Bone marrow smear; image size 250×250
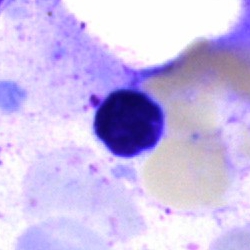

Q: Identify the cell.
A: Unidentifiable cell.